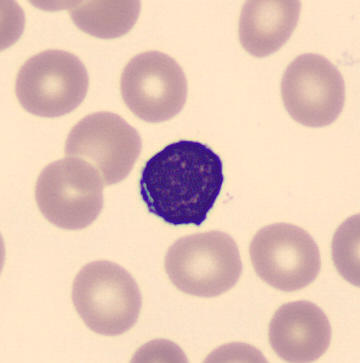

Specimen: peripheral blood smear.
Morphological class: lymphocyte.
Lineage: lymphoid.
Acquisition: Cell of interest centered in the field.